Bone marrow aspirate smear:
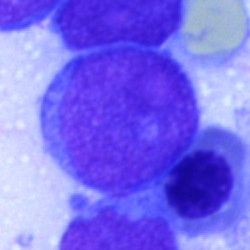
Morphological class — blast.